Bone marrow aspirate smear · May-Grünwald-Giemsa stain — 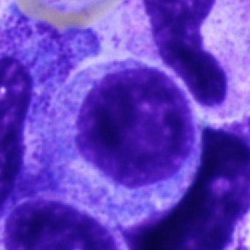

Specimen: bone marrow smear.
Cell type: promyelocyte.
Lineage: myeloid.